Bone marrow aspirate smear.
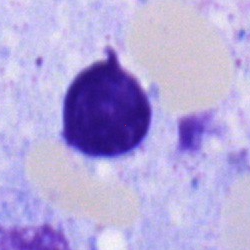 Specimen: bone marrow aspirate smear.
Morphological class: lymphocyte.
Lineage: lymphoid.